Peripheral blood film — 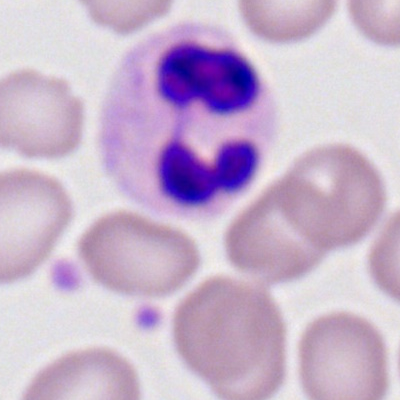 This is a segmented neutrophil.